Bone marrow smear. 40× objective, oil immersion:
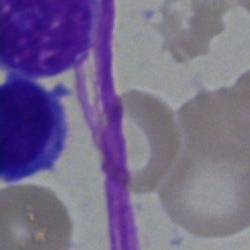

Q: What is shown here?
A: An artefact.